400 by 400 pixels. Peripheral blood film.
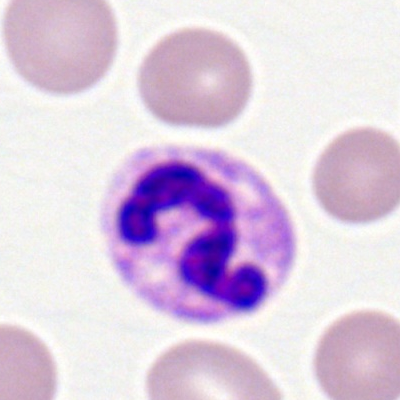 Specimen: peripheral blood film.
Cell type: neutrophil (segmented).